Image size 250×250 · bone marrow aspirate smear.
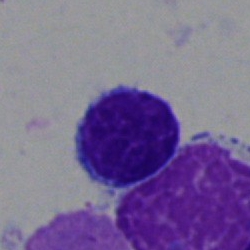The cell shown is a lymphocyte.